Field centered on one cell. Bone marrow smear:
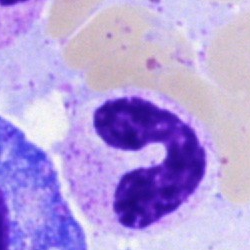 Morphology consistent with a segmented neutrophil.